Peripheral blood smear.
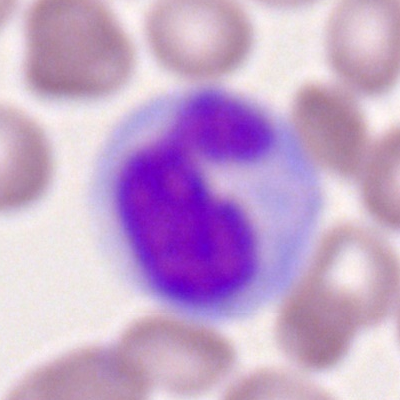 Cell — monocyte.